Bone marrow aspirate smear:
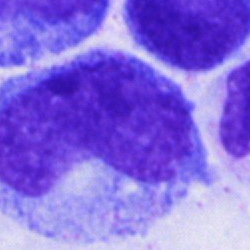Cell type: metamyelocyte.